May-Grünwald-Giemsa stain. Bone marrow aspirate smear: 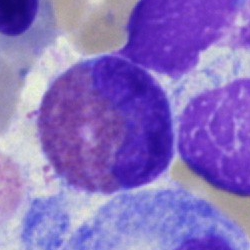
Q: What cell is this?
A: An eosinophil.